Bone marrow smear: 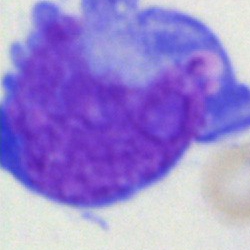Impression → blast cell.